Bone marrow aspirate smear
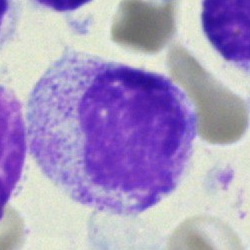
Impression — metamyelocyte.